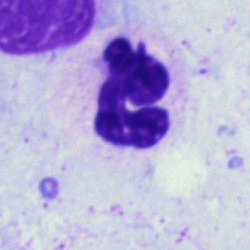

Cell at the center identified as a polymorphonuclear neutrophil.